Bone marrow smear.
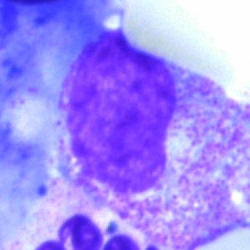Q: Which cell type is shown here?
A: A myelocyte.